Brightfield microscopy, 40× oil immersion. Bone marrow smear
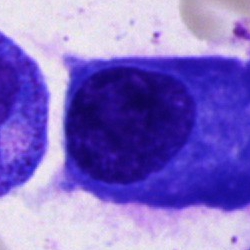 {"cell_type": "plasmacyte"}